40× oil immersion. Field centered on one cell. Bone marrow aspirate smear
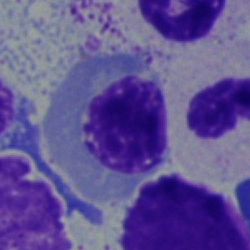
Morphology consistent with a nucleated red cell.